Bone marrow smear. Brightfield microscopy, 40× oil immersion:
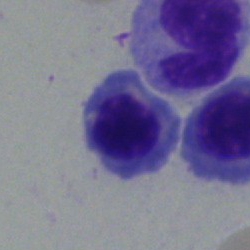This is a normoblast.